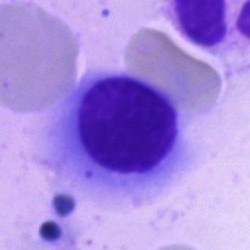Q: What is shown here?
A: An artefact.